Brightfield microscopy, 40× oil immersion. 250×250. Bone marrow smear
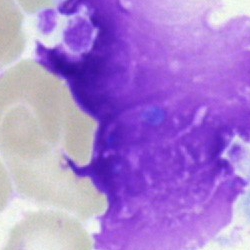

Morphological class = artifact.